Bone marrow smear: 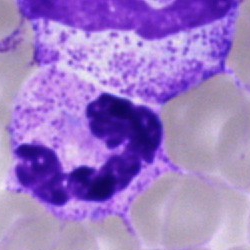Q: What is shown here?
A: Polymorphonuclear neutrophil.